Bone marrow aspirate smear
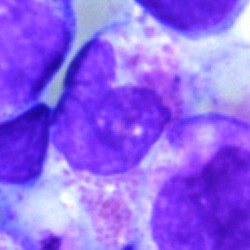Specimen: bone marrow aspirate smear.
Classification: artefact.